Bone marrow aspirate smear — 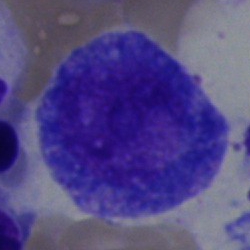Promyelocyte.